Cell of interest centered in the field; bone marrow smear: 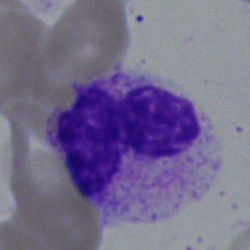

Q: Which cell type is shown here?
A: Band-form neutrophil.